Bone marrow smear — 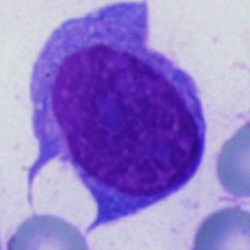
Cell type = unidentifiable cell.